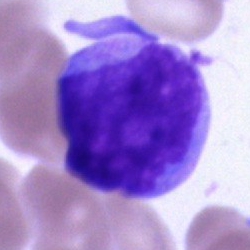
The morphological class is blast.